Bone marrow aspirate smear. MGG-stained. 250 by 250 pixels: 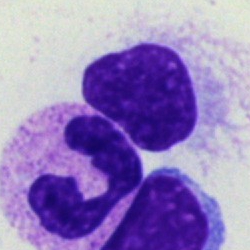
A polymorphonuclear neutrophil.